Single-cell crop. Bone marrow aspirate smear
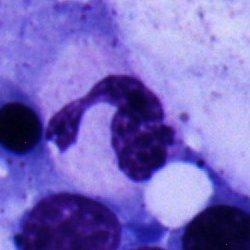
A neutrophil (segmented).